Bone marrow smear:
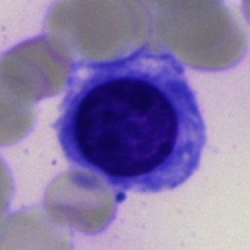Q: What is shown here?
A: It is a nucleated red blood cell.